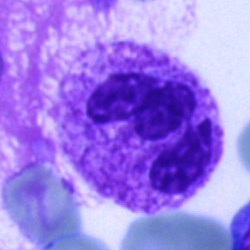
{"cell_type": "neutrophil (segmented)", "lineage": "myeloid"}